Bone marrow smear — 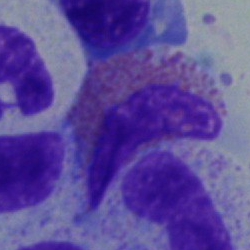

Cell at the center identified as an eosinophilic granulocyte.